Peripheral blood smear — 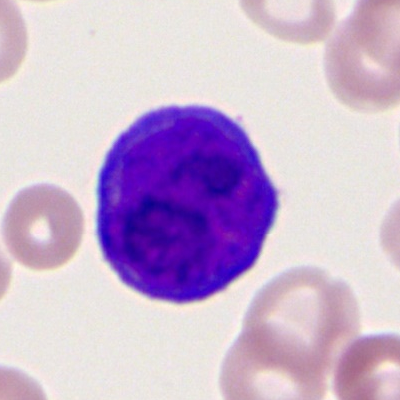

{"cell_type": "myeloblast", "lineage": "myeloid"}